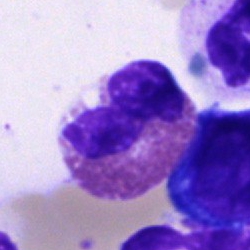

Cell type — eosinophil.